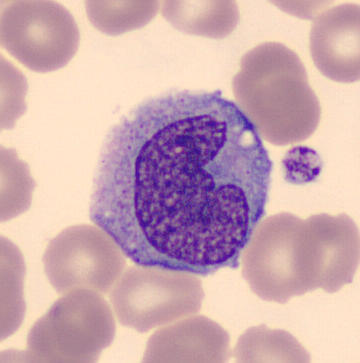Specimen: peripheral blood smear.
Cell: monocyte.